40× objective, oil immersion; bone marrow smear — 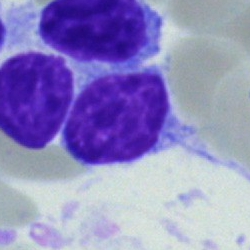
Cell at the center identified as a lymphocyte.